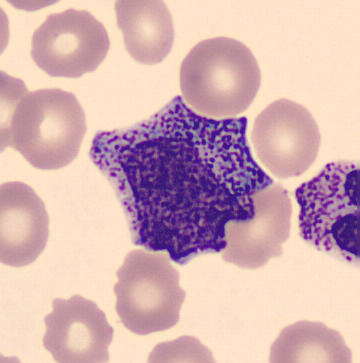

This is a myelocyte. Peripheral blood smear.